Bone marrow aspirate smear.
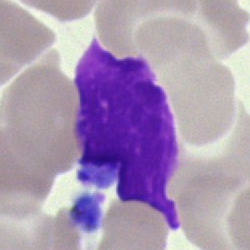

Q: What is shown here?
A: An artefact.